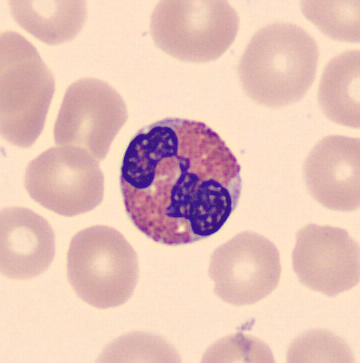

Cropped around one cell. Peripheral blood smear. Classification — eosinophilic granulocyte.